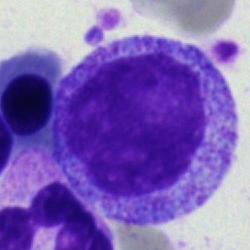
Bone marrow smear showing a promyelocyte.